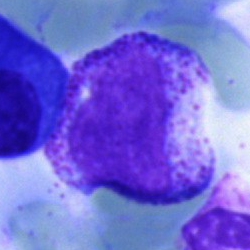Showing a myelocyte.